Bone marrow aspirate smear.
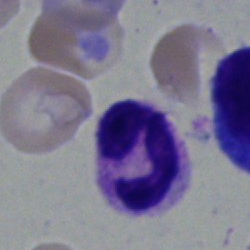

Showing a segmented neutrophil.